Peripheral blood film
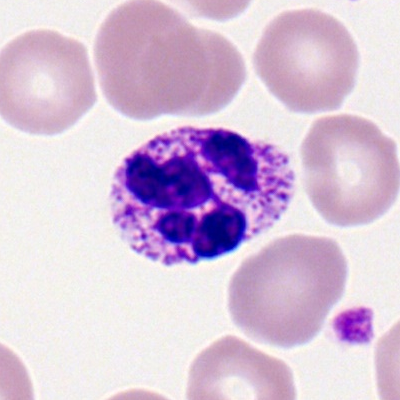

Impression → polymorphonuclear neutrophil.